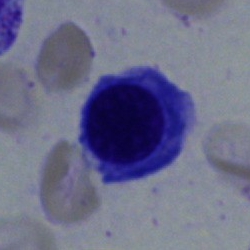 Q: What type of cell is this?
A: This is an erythroblast.